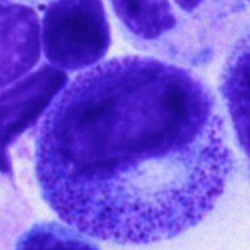 The classification is progranulocyte.